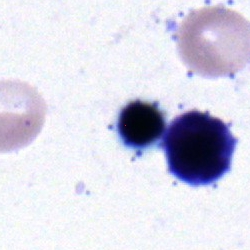

Morphological class: nucleated red blood cell.